Bone marrow aspirate smear. Brightfield, 40× oil-immersion objective:
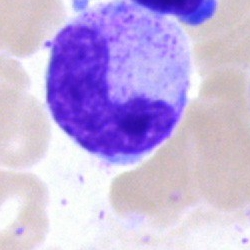

Q: What is shown here?
A: Stab cell.